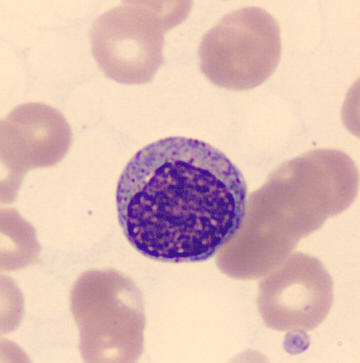 Acquisition: Peripheral blood smear.
{"cell_type": "myelocyte"}